40× oil immersion; bone marrow aspirate smear:
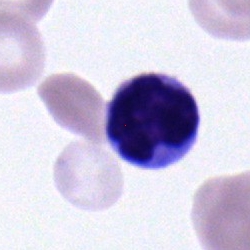

Cell type — lymphocyte.